Bone marrow smear.
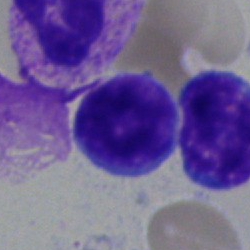
Lymphocyte.